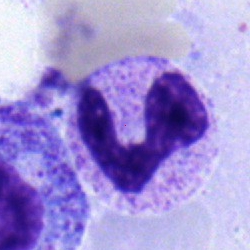This is a polymorphonuclear neutrophil.